MGG-stained · bone marrow smear · single-cell crop
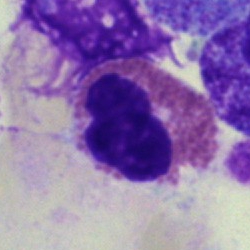 Specimen: bone marrow smear.
Cell: eosinophil.
Lineage: myeloid.